Bone marrow aspirate smear
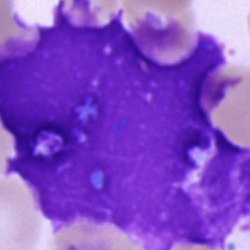

Morphology — artifact.